Bone marrow aspirate smear.
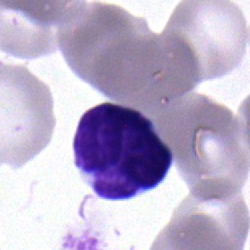

Cell type — lymphocyte.